40× oil immersion · bone marrow smear · May-Grünwald-Giemsa/Pappenheim stain.
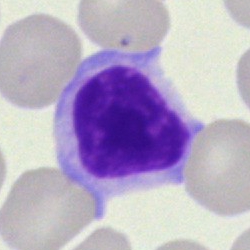
Q: What is the morphological classification of this cell?
A: A lymphocyte.